Image size 250×250. 40× oil immersion. Bone marrow smear.
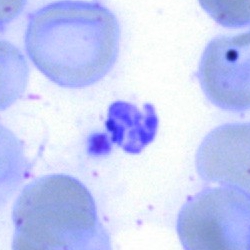
The cell type is artifact.